Bone marrow aspirate smear
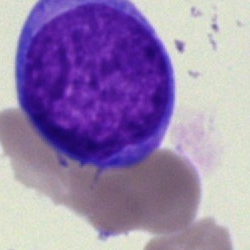 The classification is blast.